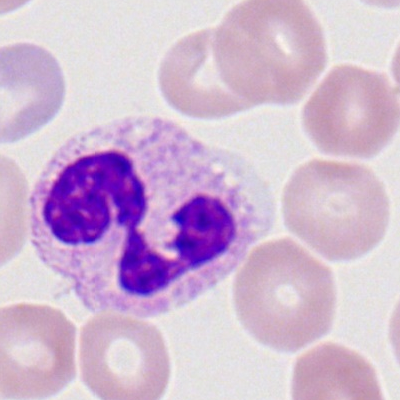

Morphology — neutrophil (segmented).